Brightfield microscopy, 40× oil immersion; bone marrow smear:
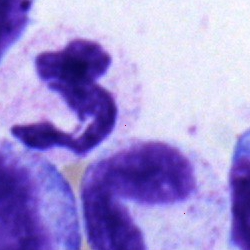

A segmented neutrophil.